MGG-stained · image size 250×250 · bone marrow smear:
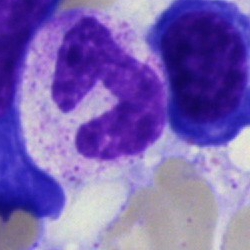 Impression → polymorphonuclear neutrophil.